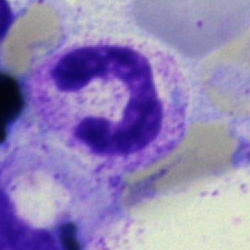
Q: Which cell type is shown here?
A: Polymorphonuclear neutrophil.